Bone marrow aspirate smear
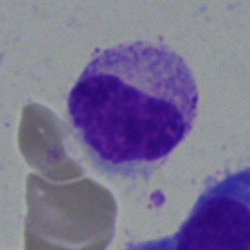 Q: Which cell type is shown here?
A: This is a myelocyte.